Bone marrow smear. May-Grünwald-Giemsa/Pappenheim stain — 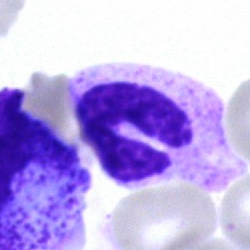Specimen: bone marrow aspirate smear.
Classification: segmented neutrophil.